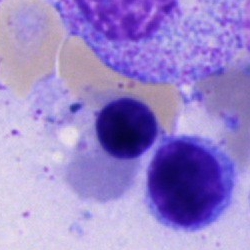Specimen: bone marrow smear.
Cell type: erythroblast.